Bone marrow aspirate smear · image size 250×250: 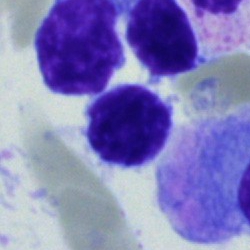 Q: What is shown here?
A: Lymphocyte.